Bone marrow aspirate smear · brightfield, 40× oil-immersion objective · cell of interest centered in the field — 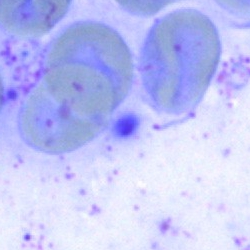

The cell shown is an artefact.